Brightfield, 40× oil-immersion objective · bone marrow aspirate smear:
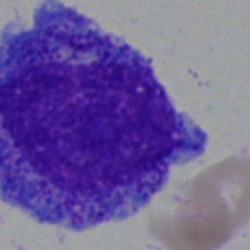 Q: What is the morphological classification of this cell?
A: It is a progranulocyte.